Peripheral blood smear:
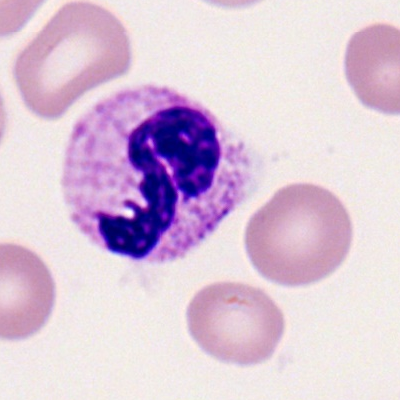

A segmented neutrophil.